Image size 250×250. Bone marrow smear: 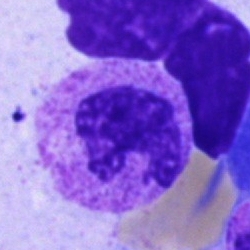

Cell type — polymorphonuclear neutrophil.